Bone marrow aspirate smear:
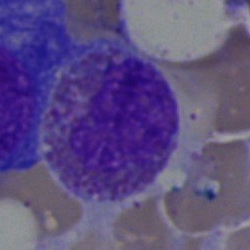

The cell shown is an eosinophilic granulocyte.